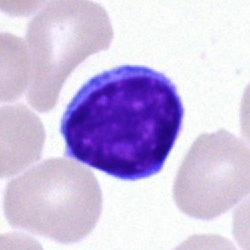

Morphology consistent with a lymphocyte.